Peripheral blood film: 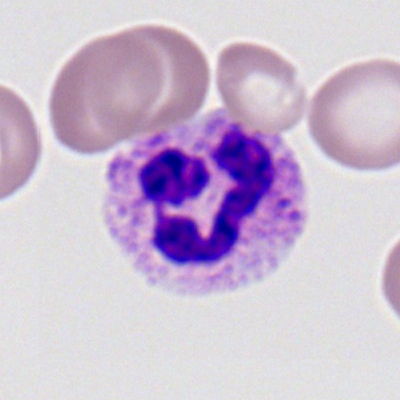

Morphology consistent with a neutrophil (segmented).